Bone marrow smear.
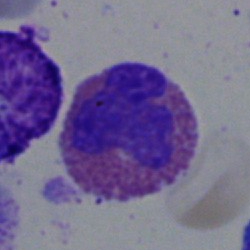
Q: Identify the cell.
A: This is an eosinophil.